Image size 400×400; peripheral blood film:
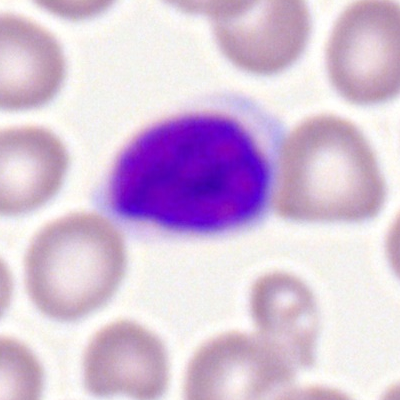The cell shown is a typical lymphocyte.